Bone marrow aspirate smear · MGG-stained
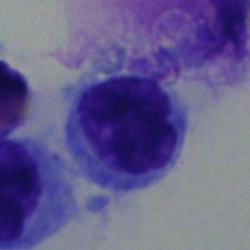 Q: What cell is this?
A: Lymphocyte.